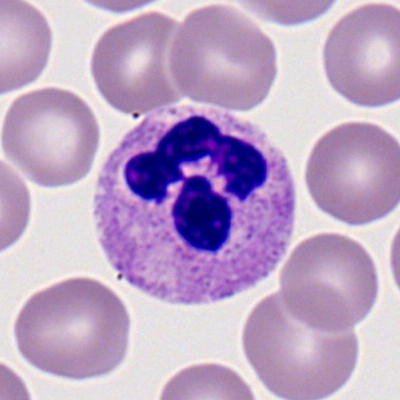

Morphology — segmented neutrophil.